Peripheral blood film · 100× oil immersion
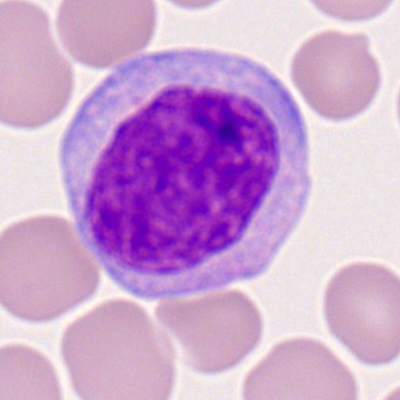

Showing a monocyte.